250×250 px · bone marrow smear: 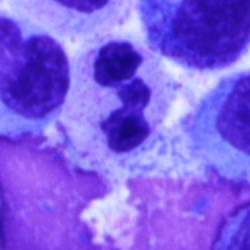
Classification — neutrophil (segmented).